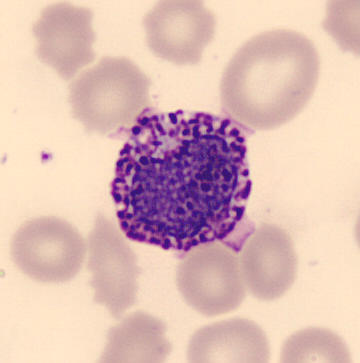

Acquisition: Peripheral blood smear. CellaVision DM96.
Showing a basophil.